MGG-stained · bone marrow aspirate smear — 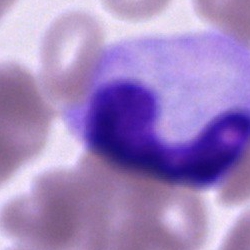

Cell type = band neutrophil.